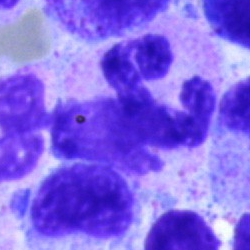 Morphology → segmented neutrophil.